Bone marrow smear · May-Grünwald-Giemsa stain
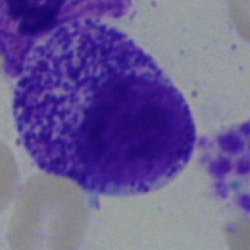The cell shown is a myelocyte.